Bone marrow aspirate smear; 250×250 — 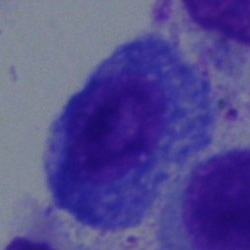 The classification is progranulocyte.